Bone marrow aspirate smear; single-cell crop
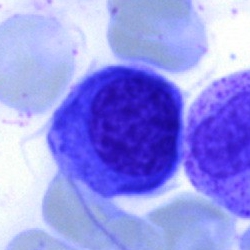 Cell at the center identified as an erythroblast.